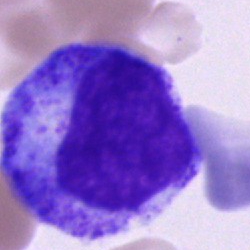 Specimen: bone marrow aspirate smear.
Classification: progranulocyte.